Bone marrow aspirate smear · 250×250 px:
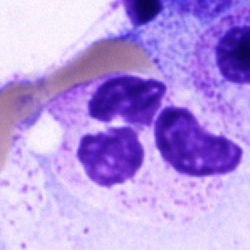
The cell shown is a polymorphonuclear neutrophil.